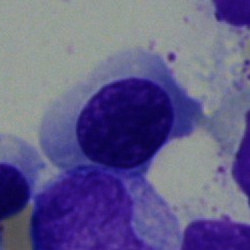

Morphology — erythroblast.